Bone marrow aspirate smear — 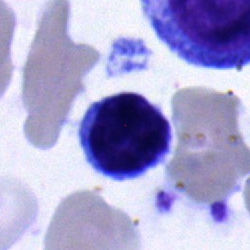

{"cell_type": "lymphocyte", "lineage": "lymphoid"}